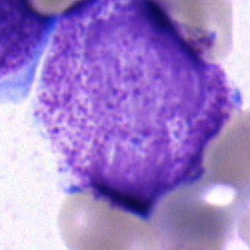Specimen: bone marrow smear.
Morphological class: blast.